250 by 250 pixels; bone marrow aspirate smear — 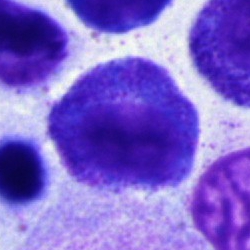

The cell is progranulocyte.